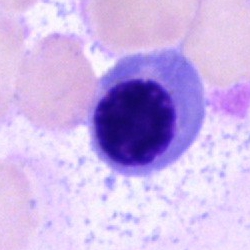 Bone marrow smear showing an erythroblast.